Bone marrow aspirate smear · cell of interest centered in the field · 40× objective, oil immersion
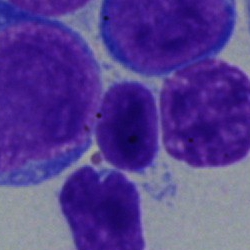Q: What is shown here?
A: This is an artifact.